Bone marrow smear — 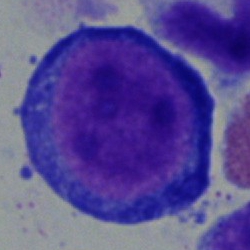

Cell type = pronormoblast.